Bone marrow aspirate smear — 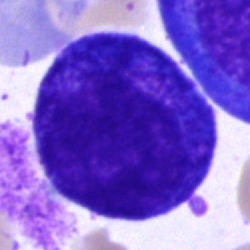Q: Identify the cell.
A: It is a promyelocyte.